Bone marrow smear: 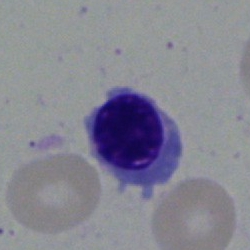 Q: What is the morphological classification of this cell?
A: It is an erythroblast.